Bone marrow aspirate smear
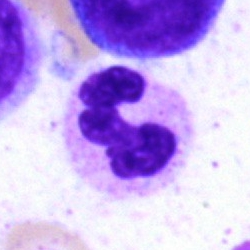 Morphology consistent with a neutrophil (segmented).